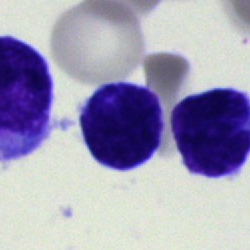 A blast cell on a bone marrow smear.